Bone marrow smear
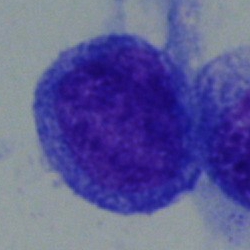 {"cell_type": "blast"}